Cropped around one cell. May-Grünwald-Giemsa stain. Bone marrow smear: 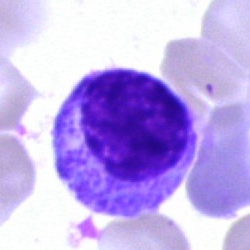 Cell at the center identified as a myelocyte.